Brightfield microscopy, 40× oil immersion · bone marrow smear: 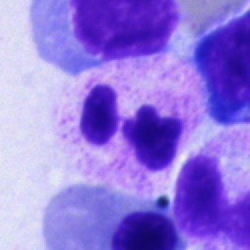
Cell: polymorphonuclear neutrophil.